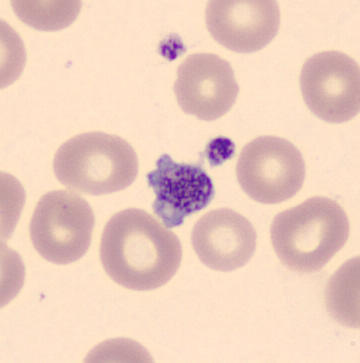Q: What is this?
A: It is a platelet.

Acquisition: 360×363 · MGG-stained · peripheral blood film.